100× oil immersion, 14.14 px/µm; peripheral blood film: 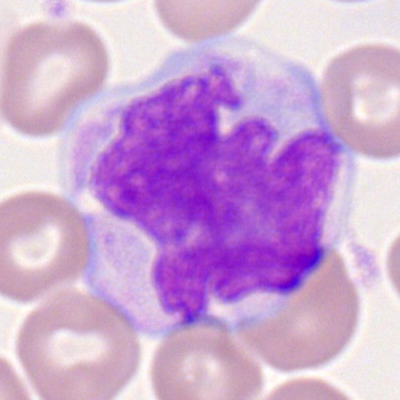

Impression — monocyte.